40× oil immersion; bone marrow aspirate smear.
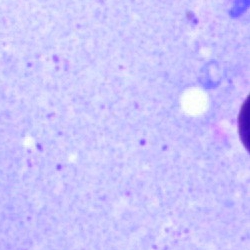
Showing an artefact.